250×250 · bone marrow aspirate smear.
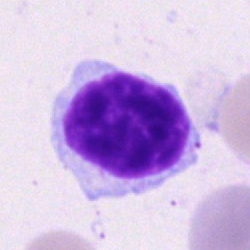 {"cell_type": "lymphocyte", "lineage": "lymphoid"}